Bone marrow aspirate smear
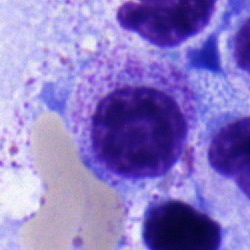 The cell is myelocyte.